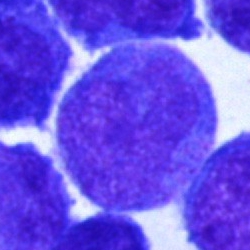 Bone marrow aspirate smear, cell at the center — blast.